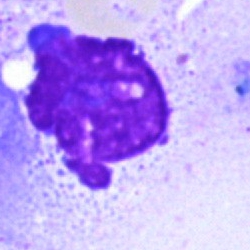
Cell at the center identified as an artifact.